Bone marrow aspirate smear:
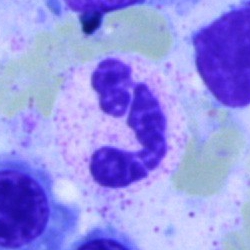
{"cell_type": "polymorphonuclear neutrophil"}